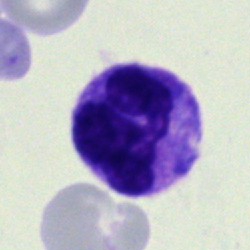Morphological class — monocyte.